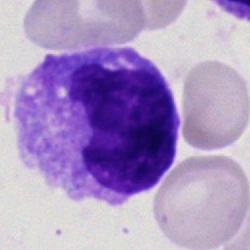 Morphological class — monocyte.